Bone marrow aspirate smear; field centered on one cell
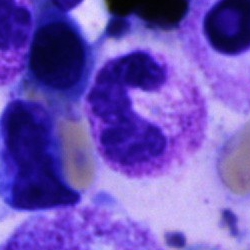 Q: Identify the cell.
A: A polymorphonuclear neutrophil.